Bone marrow aspirate smear:
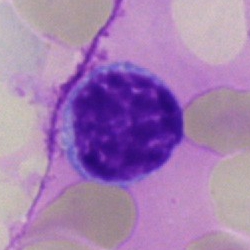Morphology → lymphocyte.